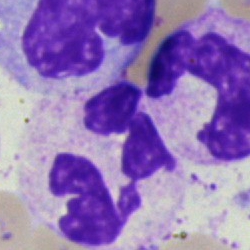Cell type = polymorphonuclear neutrophil.